Cropped around one cell · 250×250 · bone marrow smear.
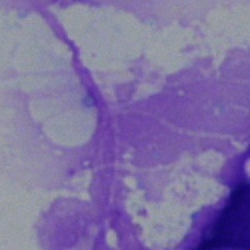Impression → artifact.